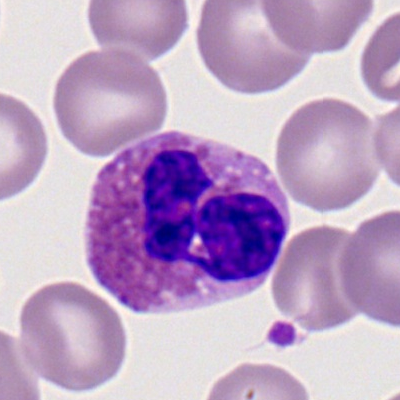Specimen: peripheral blood film.
Cell: eosinophilic granulocyte.